Bone marrow aspirate smear — 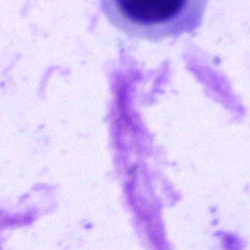
The cell type is artefact.